Image size 250×250. Bone marrow smear
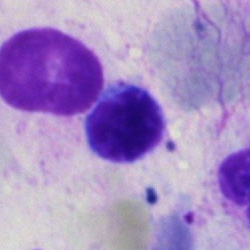{"cell_type": "plasma cell"}